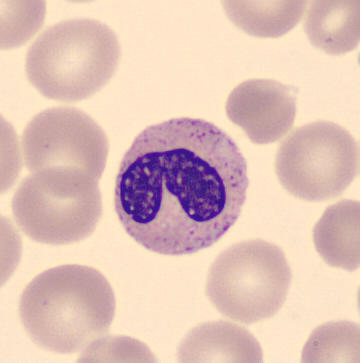
Peripheral blood smear.
Identified as a band-form neutrophil.